Bone marrow aspirate smear. Brightfield microscopy, 40× oil immersion — 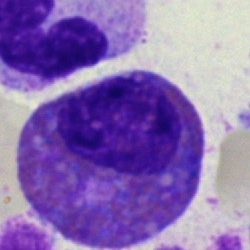 Specimen: bone marrow aspirate smear.
Cell type: eosinophilic granulocyte.
Lineage: myeloid.